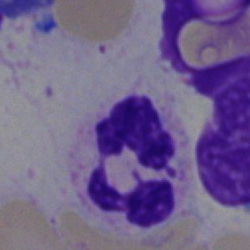
Specimen: bone marrow aspirate smear.
Cell type: polymorphonuclear neutrophil.
Lineage: myeloid.